Bone marrow smear; cropped around one cell.
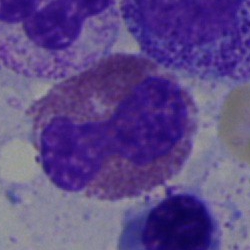Eosinophilic granulocyte.